Bone marrow aspirate smear.
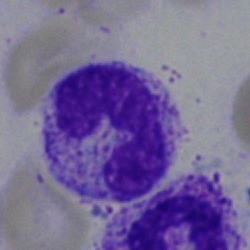Cell type = stab cell.